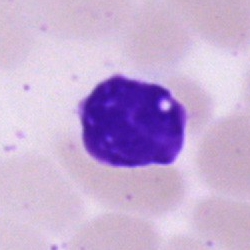

Q: What is shown here?
A: Artefact.